Bone marrow aspirate smear · cropped around one cell:
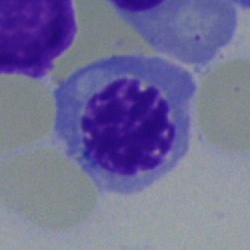 {"cell_type": "normoblast", "lineage": "erythroid"}